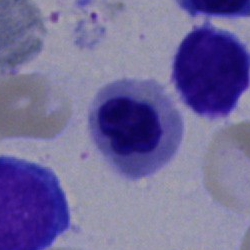
The cell shown is an erythroblast.